Bone marrow smear
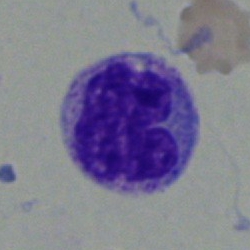Q: Which cell type is shown here?
A: It is a monocyte.